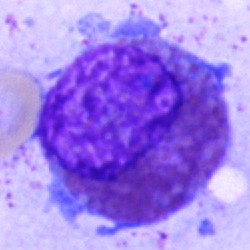This is an eosinophil.